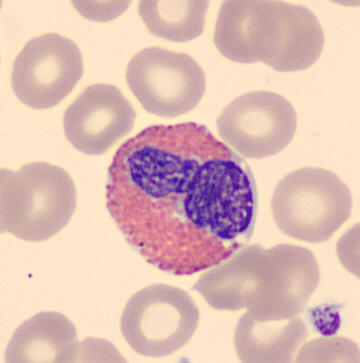Peripheral blood film · imaged on a CellaVision DM96 analyser.
Cell at the center identified as an eosinophil.